Cropped around one cell · Pappenheim-stained · bone marrow smear — 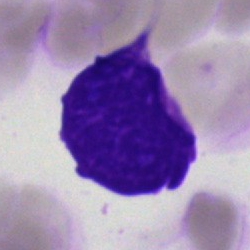Specimen: bone marrow aspirate smear.
Classification: artefact.